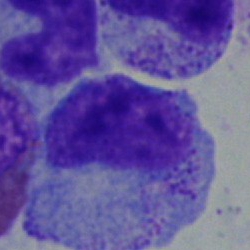Cell = myelocyte.